Bone marrow aspirate smear:
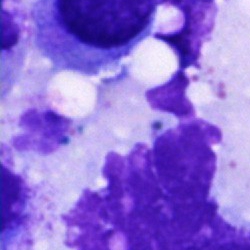Q: What is shown here?
A: An artefact.